Bone marrow smear. 250×250 px. Brightfield, 40× oil-immersion objective: 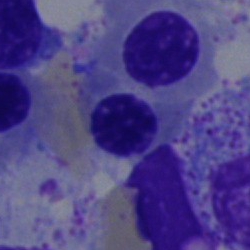Showing a nucleated red blood cell.